Peripheral blood film
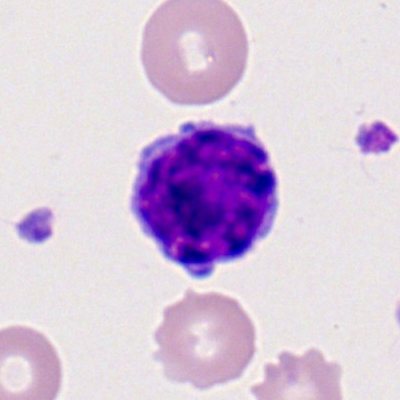 The cell is typical lymphocyte.